Bone marrow smear; May-Grünwald-Giemsa/Pappenheim stain:
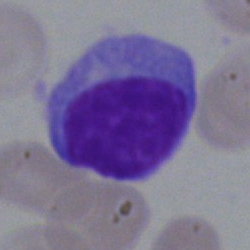 Showing a plasma cell.